Bone marrow smear:
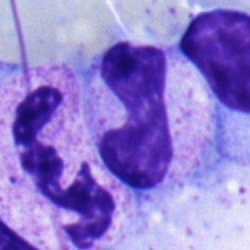Morphology consistent with a band neutrophil.